May-Grünwald-Giemsa stain · bone marrow aspirate smear — 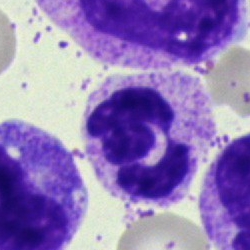

Cell at the center identified as a polymorphonuclear neutrophil.